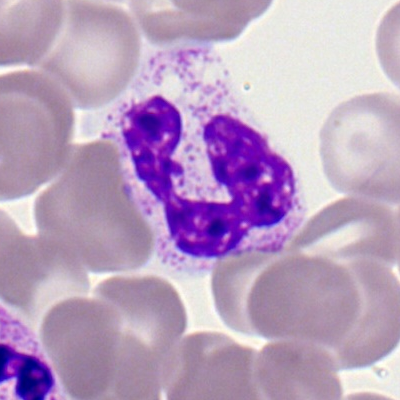 Showing a segmented neutrophil.